Bone marrow aspirate smear; cell of interest centered in the field.
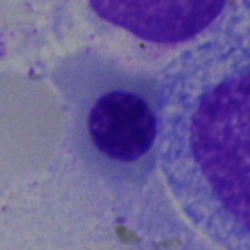{"cell_type": "nucleated red cell", "lineage": "erythroid"}